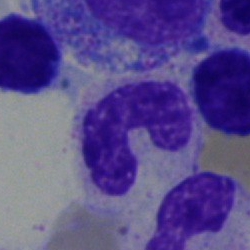
Impression — neutrophil (band).